Bone marrow aspirate smear:
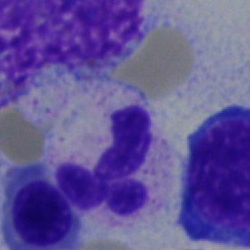{"cell_type": "segmented neutrophil"}